Peripheral blood film. Romanowsky-stained.
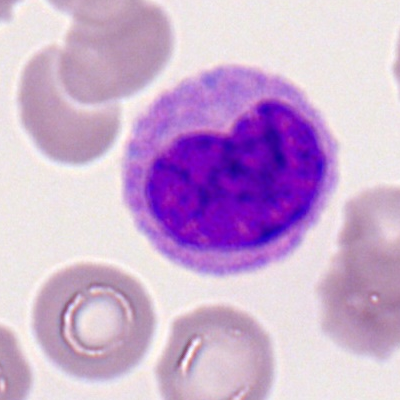

Classification: monocyte.